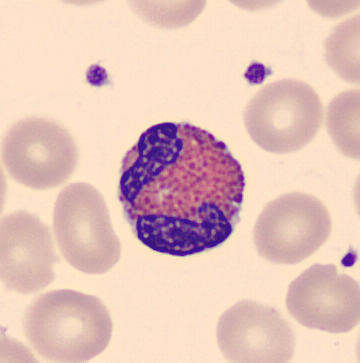Showing an eosinophilic granulocyte. Preparation: Peripheral blood film; CellaVision DM96.